Bone marrow aspirate smear — 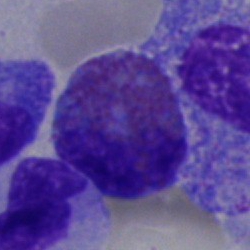

Q: What is the morphological classification of this cell?
A: It is an eosinophil.